Bone marrow smear: 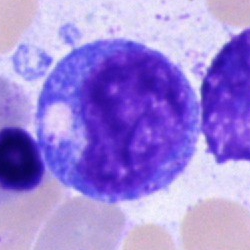Q: What is shown here?
A: Promyelocyte.